Bone marrow smear: 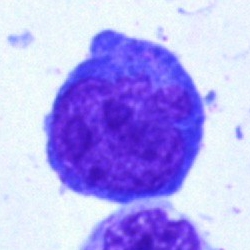

Impression → blast cell.